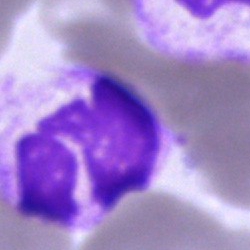An unidentifiable cell on a bone marrow smear.